Bone marrow smear · brightfield microscopy, 40× oil immersion: 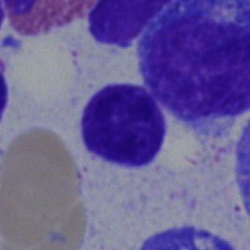The cell shown is a lymphocyte.